Field centered on one cell; brightfield microscopy, 40× oil immersion; bone marrow aspirate smear:
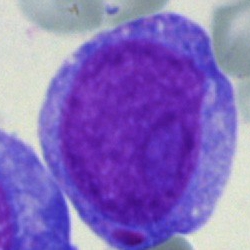 Morphology consistent with a blast cell.